Bone marrow aspirate smear; 40× oil immersion — 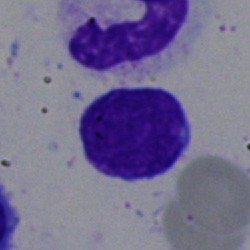This is a lymphocyte.